Image size 250×250. Bone marrow smear
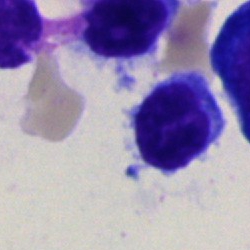

Q: Which cell type is shown here?
A: A lymphocyte.